Bone marrow aspirate smear · single-cell crop
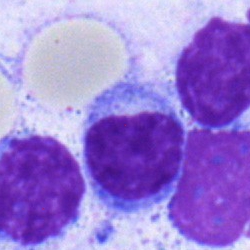Specimen: bone marrow aspirate smear.
Morphological class: lymphocyte.
Lineage: lymphoid.